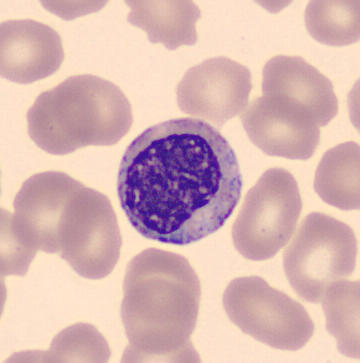Morphology consistent with a myelocyte.
Peripheral blood film; 360 by 363 pixels; MGG stain.